Bone marrow smear
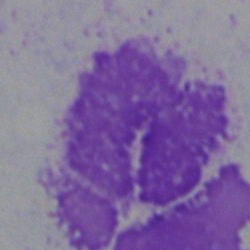 Cell type — artefact.